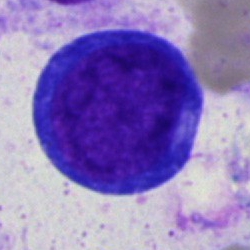 Morphology → pronormoblast.